Bone marrow aspirate smear — 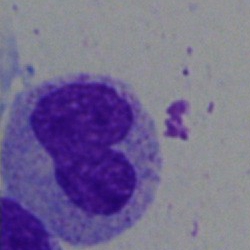 The cell shown is a band-form neutrophil.